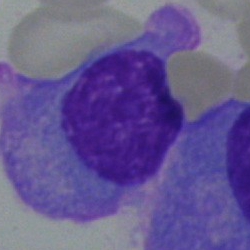

Bone marrow smear showing a plasma cell.